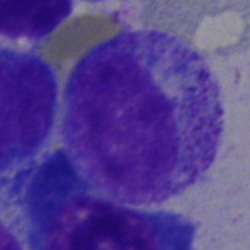

Morphology consistent with a promyelocyte.